Bone marrow smear; field centered on one cell — 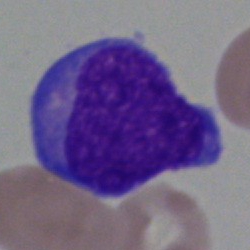Morphology — blast.